Bone marrow smear: 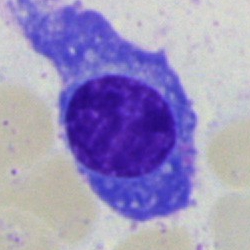

Showing a plasma cell.